Bone marrow aspirate smear
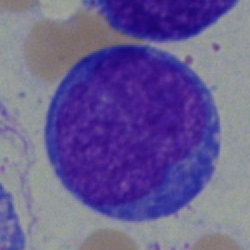{"cell_type": "blast cell"}